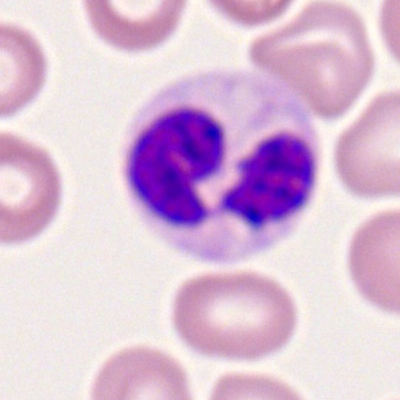
A polymorphonuclear neutrophil on a peripheral blood smear.